Bone marrow smear; 40× oil immersion:
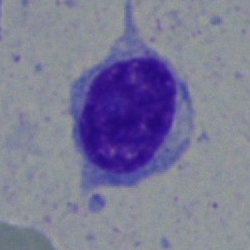 Impression — lymphocyte.